Single-cell crop; bone marrow aspirate smear.
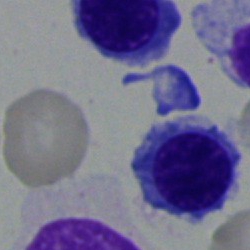

The cell is erythroblast.